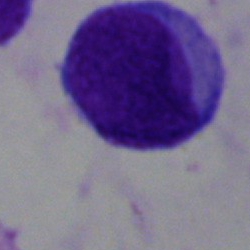

The cell is blast.